Peripheral blood film.
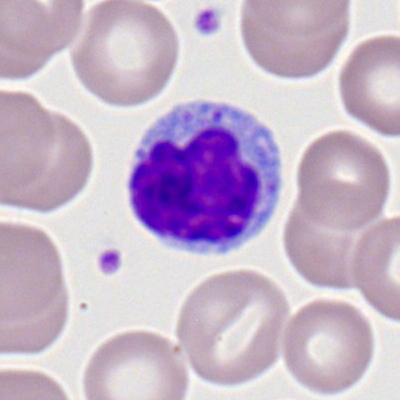

Classification = lymphocyte.